40× objective, oil immersion; bone marrow aspirate smear:
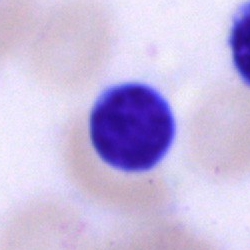The cell type is lymphocyte.